Bone marrow aspirate smear; cropped around one cell:
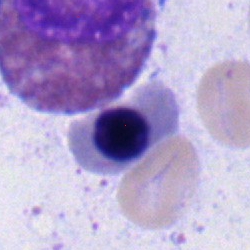This is an eosinophil.